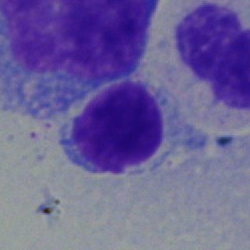
Q: What is shown here?
A: Lymphocyte.